Peripheral blood smear
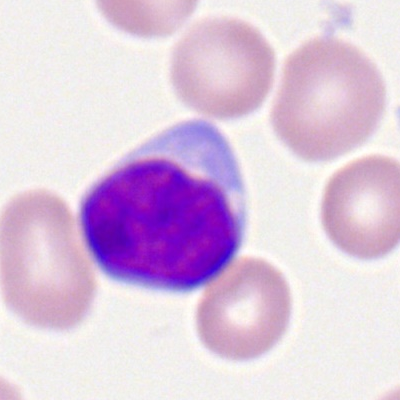

Specimen: peripheral blood smear.
Morphological class: lymphocyte.
Lineage: lymphoid.